May-Grünwald-Giemsa stain. Bone marrow smear
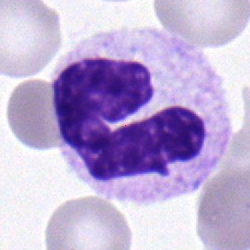
Stab cell.